Bone marrow smear: 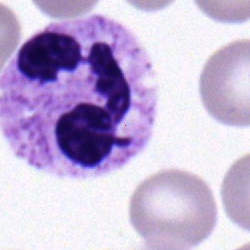 Morphological class — polymorphonuclear neutrophil.